Cell of interest centered in the field · bone marrow aspirate smear — 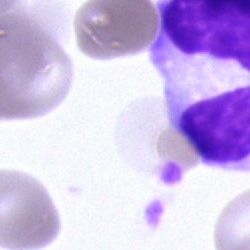 Showing an unidentifiable cell.